MGG-stained; bone marrow aspirate smear
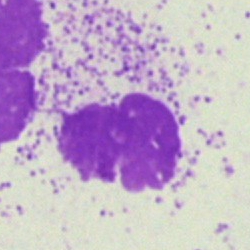

Morphological class = artifact.